Bone marrow aspirate smear · 40× oil immersion · cropped around one cell: 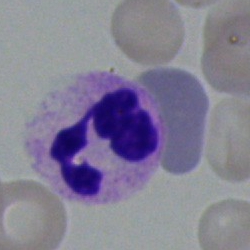 Q: What is the morphological classification of this cell?
A: This is a segmented neutrophil.